Romanowsky-type stain. Peripheral blood smear — 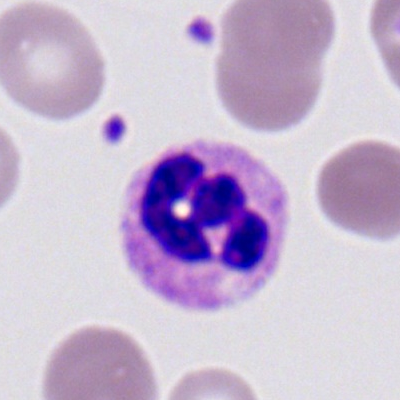 Specimen: peripheral blood film.
Cell: neutrophil (segmented).
Lineage: myeloid.